Bone marrow aspirate smear:
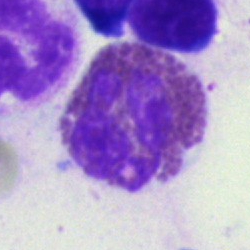The cell type is basophilic granulocyte.